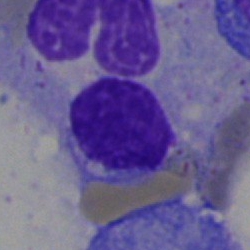
Impression → lymphocyte.